Bone marrow smear · brightfield, 40× oil-immersion objective · Pappenheim-stained
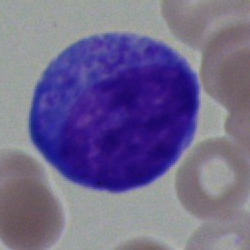 Specimen: bone marrow aspirate smear.
Classification: promyelocyte.
Lineage: myeloid.